Bone marrow aspirate smear
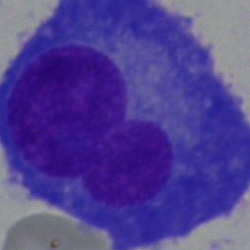 Q: What cell is this?
A: It is a plasma cell.